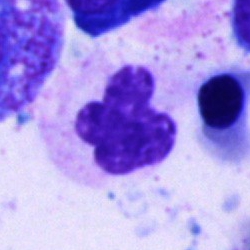

Specimen: bone marrow smear.
Morphological class: polymorphonuclear neutrophil.
Lineage: myeloid.